Bone marrow aspirate smear:
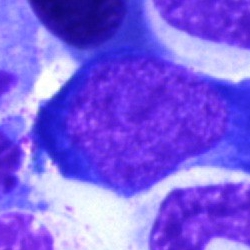

Cell type: proerythroblast.